Pappenheim-stained. Bone marrow smear. Image size 250×250 — 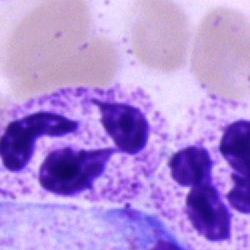 This is a neutrophil (segmented).